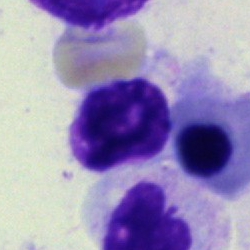
Morphology — artifact.